Bone marrow aspirate smear · brightfield, 40× oil-immersion objective — 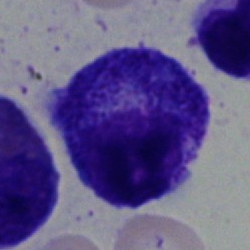 Morphology consistent with a promyelocyte.